Bone marrow aspirate smear.
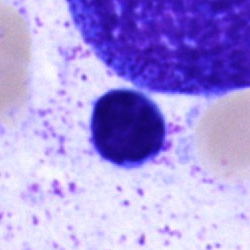

Specimen: bone marrow smear.
Classification: lymphocyte.